Bone marrow smear.
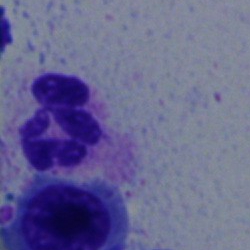 Morphology consistent with a polymorphonuclear neutrophil.